Bone marrow aspirate smear; brightfield, 40× oil-immersion objective — 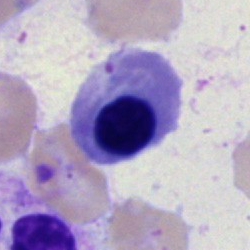
Specimen: bone marrow smear.
Classification: normoblast.
Lineage: erythroid.